Peripheral blood film. 400 by 400 pixels. Romanowsky-stained:
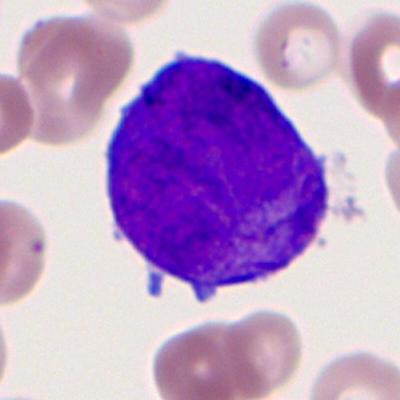
Morphology consistent with a myeloid blast.